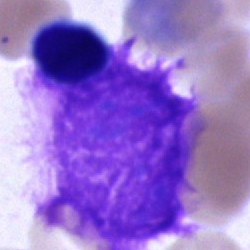

Classification = artifact.